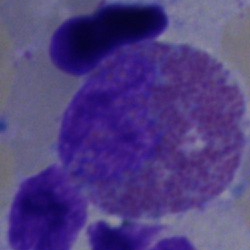

Q: Identify the cell.
A: An eosinophil.